Cell of interest centered in the field. Image size 250×250. Bone marrow smear: 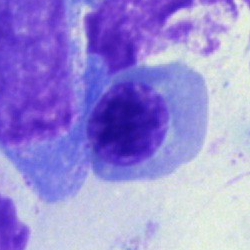
Cell at the center identified as an erythroblast.